Bone marrow aspirate smear:
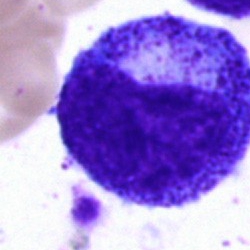

Specimen: bone marrow aspirate smear.
Cell type: promyelocyte.
Lineage: myeloid.